Bone marrow aspirate smear.
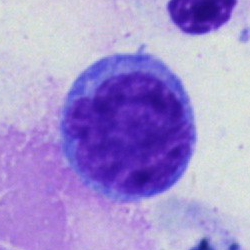

Q: What cell is this?
A: Monocyte.